Cropped around one cell · bone marrow aspirate smear
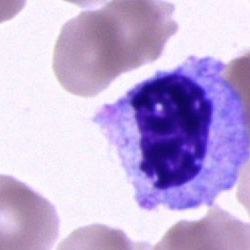Unidentifiable cell.